Bone marrow aspirate smear: 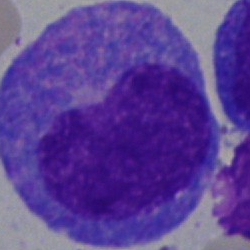Specimen: bone marrow smear.
Morphological class: progranulocyte.